Bone marrow aspirate smear — 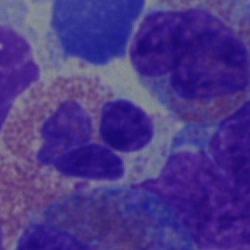 The cell shown is an eosinophilic granulocyte.